Bone marrow aspirate smear; brightfield microscopy, 40× oil immersion:
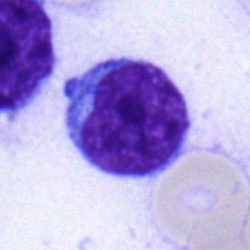

Showing a lymphocyte.